Bone marrow smear · field centered on one cell
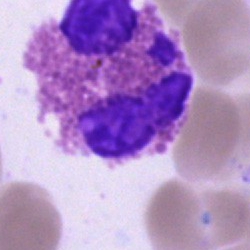
The cell type is eosinophilic granulocyte.